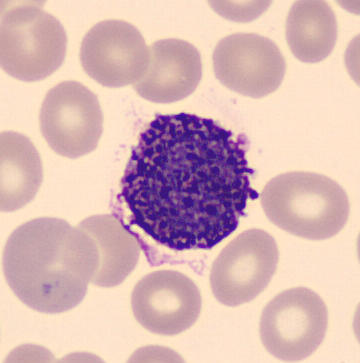Q: What cell is this?
A: It is a basophilic granulocyte.